250×250 px; 40× oil immersion; bone marrow smear.
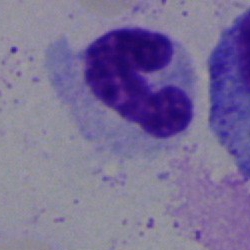Morphological class — polymorphonuclear neutrophil.